Cropped around one cell. Bone marrow smear — 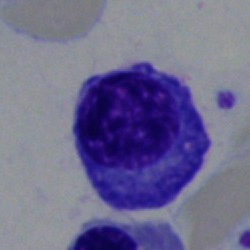

Cell: plasmacyte.